Bone marrow aspirate smear.
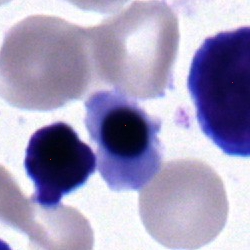 A nucleated red blood cell.